Bone marrow smear · 40× oil immersion:
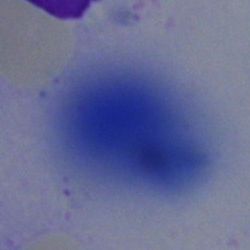Cell at the center identified as an artefact.